Bone marrow aspirate smear.
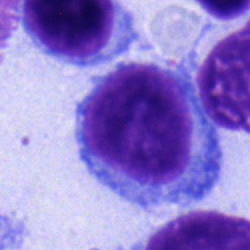
Specimen: bone marrow smear.
Cell: lymphocyte.